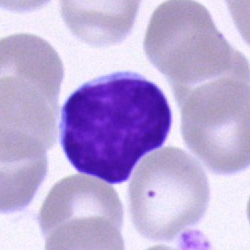 Bone marrow smear showing a lymphocyte.